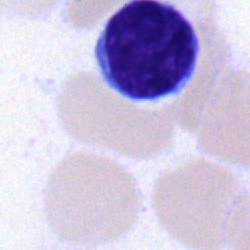

Specimen: bone marrow smear.
Classification: lymphocyte.
Lineage: lymphoid.